M8 digital microscope (Precipoint), 100× oil immersion · peripheral blood smear — 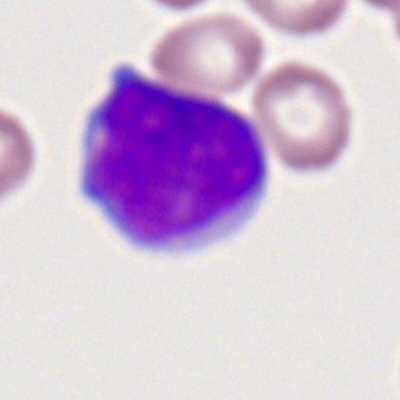Specimen: peripheral blood smear.
Cell: myeloid blast.
Lineage: myeloid.